Field centered on one cell · bone marrow aspirate smear.
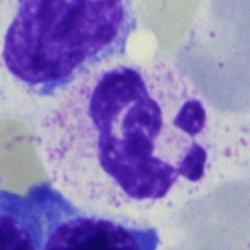Classification: polymorphonuclear neutrophil.